250×250 px · bone marrow smear: 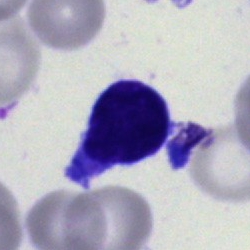
Q: Identify the cell.
A: A blast.